Bone marrow aspirate smear — 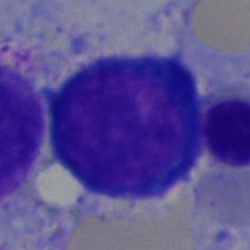Morphology — normoblast.